Bone marrow smear. May-Grünwald-Giemsa/Pappenheim stain.
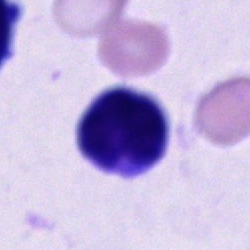
Showing an unidentifiable cell.